Bone marrow smear.
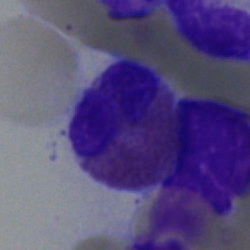
Cell type: eosinophil.